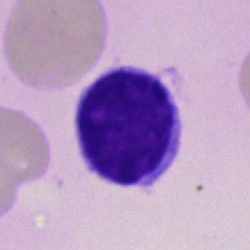
Q: What is the morphological classification of this cell?
A: Lymphocyte.